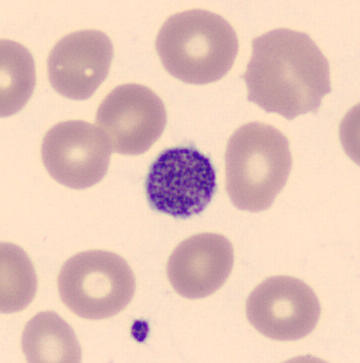

Morphology consistent with a thrombocyte.

Image size 360×363 · imaged on a CellaVision DM96 analyser · peripheral blood film.